Bone marrow aspirate smear.
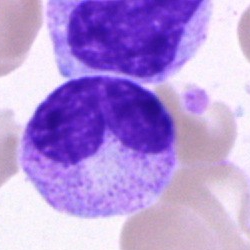 The cell shown is a metamyelocyte.